Bone marrow aspirate smear
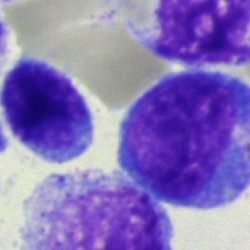

Morphology — blast.